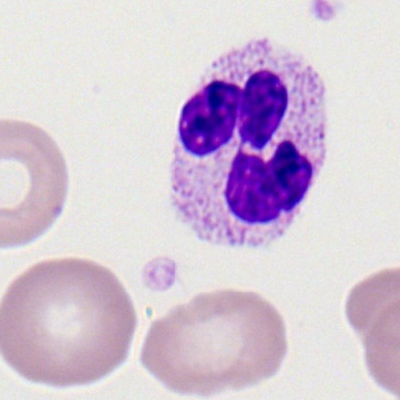Cell = segmented neutrophil.